Bone marrow smear. Brightfield, 40× oil-immersion objective:
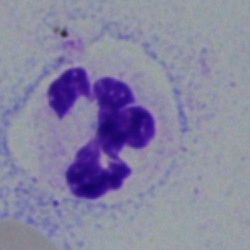Morphological class — polymorphonuclear neutrophil.